Bone marrow smear · brightfield microscopy, 40× oil immersion.
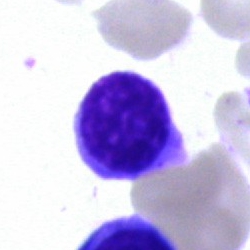 Specimen: bone marrow smear.
Morphological class: lymphocyte.